Peripheral blood smear
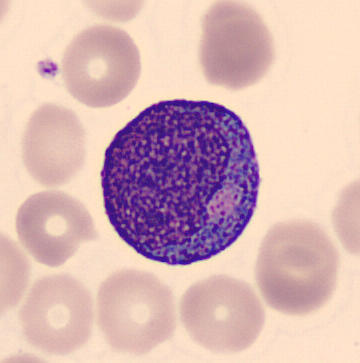
A progranulocyte.